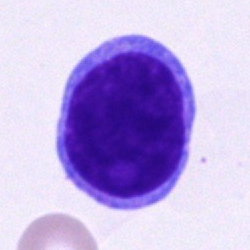
Lymphocyte.